Brightfield microscopy, 40× oil immersion; bone marrow smear; MGG-stained — 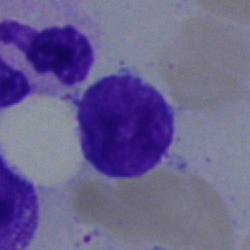

Cell type: artefact.